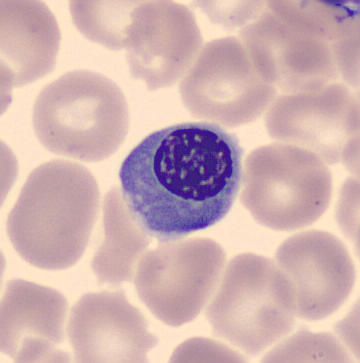 Cell type: normoblast.